Bone marrow smear.
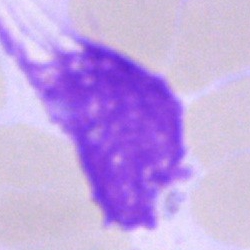

Q: What is shown here?
A: Artefact.